Image size 250×250 · bone marrow aspirate smear · 40× oil immersion — 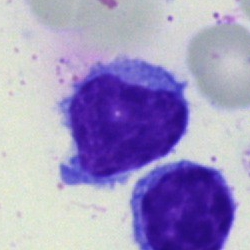

Impression — lymphocyte.